Peripheral blood smear; Romanowsky stain
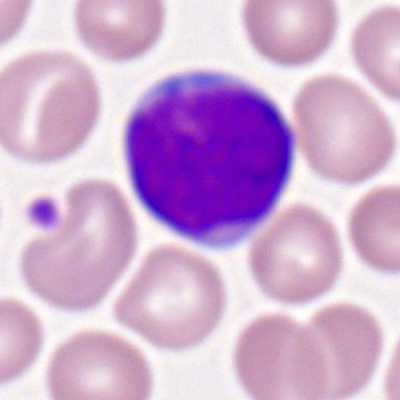 Morphology → myeloblast.